Bone marrow aspirate smear · May-Grünwald-Giemsa stain · 250×250 px: 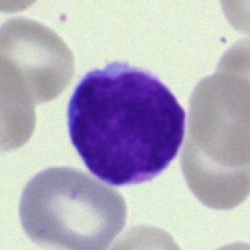Cell type: lymphocyte.